Pappenheim-stained; bone marrow smear; image size 250×250 — 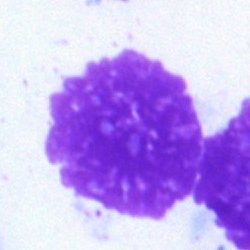

Cell type: artifact.